Bone marrow aspirate smear · single-cell crop
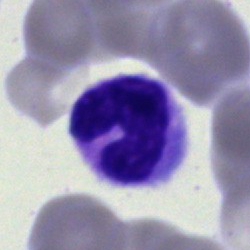Morphology → stab cell.